Bone marrow smear:
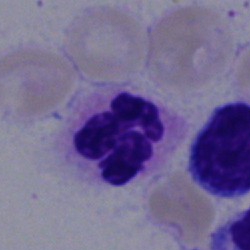
Morphology consistent with a polymorphonuclear neutrophil.